Bone marrow smear.
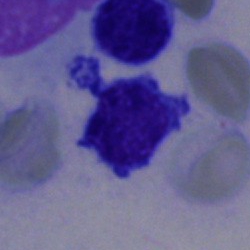

Cell — lymphocyte.